Bone marrow aspirate smear
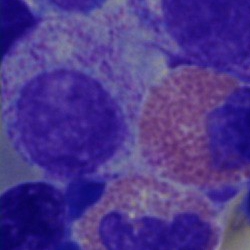Impression — eosinophilic granulocyte.